Bone marrow smear. 250×250 px. MGG-stained:
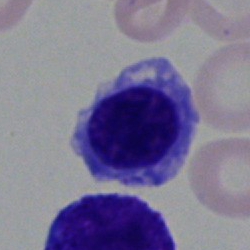
Cell = nucleated red cell.